Bone marrow aspirate smear:
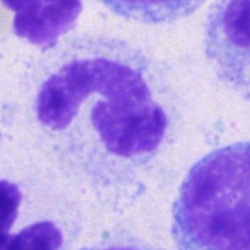
Morphology → polymorphonuclear neutrophil.